Bone marrow aspirate smear; May-Grünwald-Giemsa stain:
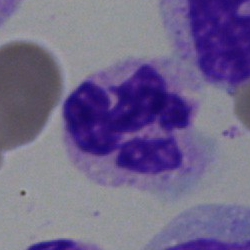Polymorphonuclear neutrophil.